Bone marrow aspirate smear: 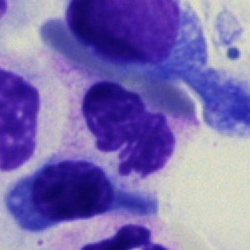A neutrophil (segmented).